Bone marrow smear:
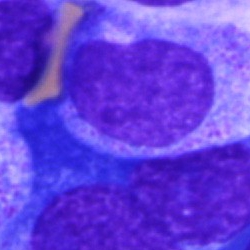
This is a progranulocyte.